Bone marrow aspirate smear · single-cell crop.
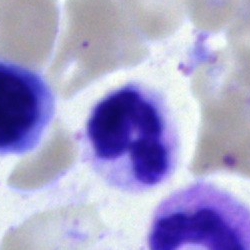Cell: polymorphonuclear neutrophil.